Bone marrow smear; May-Grünwald-Giemsa/Pappenheim stain — 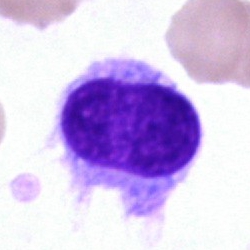 Q: What is the morphological classification of this cell?
A: Hairy cell.